100× oil immersion, 14.14 px/µm; single-cell crop; peripheral blood smear.
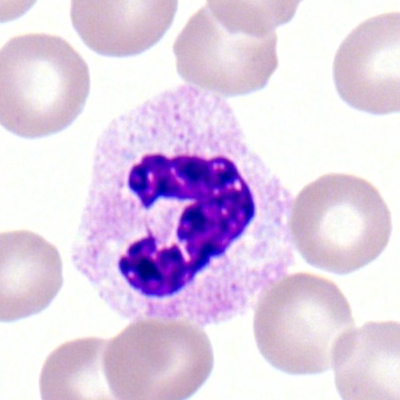Neutrophil (segmented).